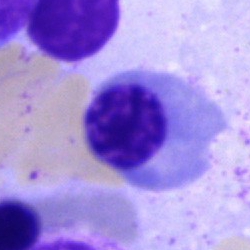

Cell at the center identified as a normoblast.